Bone marrow smear · cell of interest centered in the field: 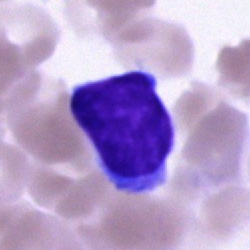 Morphological class — lymphocyte.